Single-cell crop. Image size 250×250. Bone marrow smear:
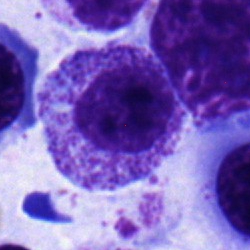
The cell shown is a myelocyte.